Bone marrow aspirate smear:
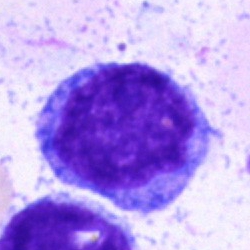 Impression — blast.